Bone marrow aspirate smear: 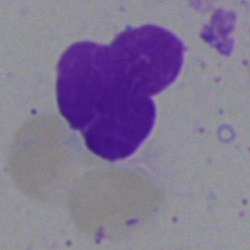 Showing an artefact.